Bone marrow aspirate smear
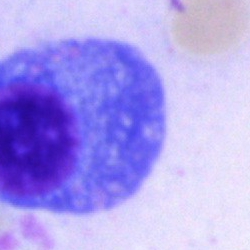
Plasma cell.